Imaged on a CellaVision DM96 analyser · peripheral blood smear — 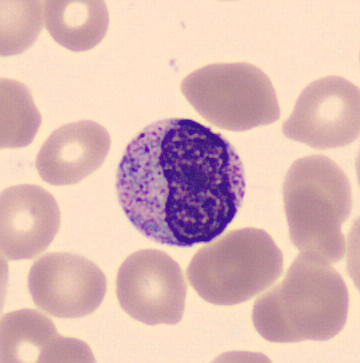
Specimen: peripheral blood film.
Classification: metamyelocyte.
Lineage: myeloid.